Bone marrow aspirate smear:
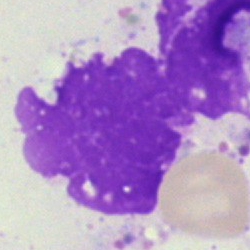Q: What is shown here?
A: Artefact.